Bone marrow smear.
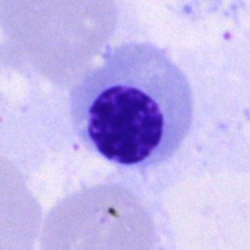 Classification — erythroblast.